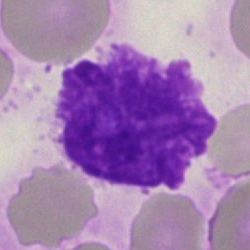 Specimen: bone marrow aspirate smear.
Cell: artefact.